Brightfield, 40× oil-immersion objective. Pappenheim-stained. Bone marrow aspirate smear
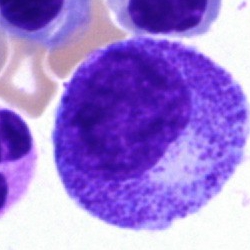Cell type = promyelocyte.